Bone marrow aspirate smear — 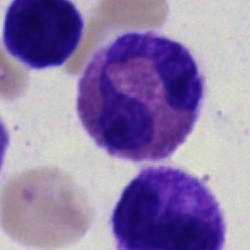Cell at the center identified as an eosinophilic granulocyte.